250×250 px. Bone marrow smear.
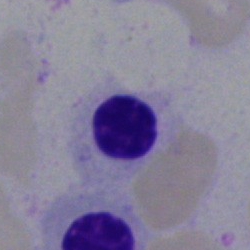

Morphological class — nucleated red blood cell.